May-Grünwald-Giemsa/Pappenheim stain. 40× oil immersion. Bone marrow smear: 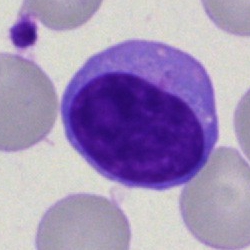The morphological class is lymphocyte.